May-Grünwald-Giemsa stain · bone marrow aspirate smear — 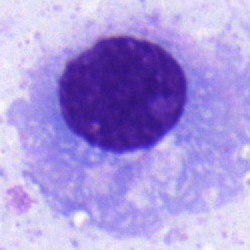
Q: What cell is this?
A: A plasmacyte.